Cell of interest centered in the field · bone marrow aspirate smear — 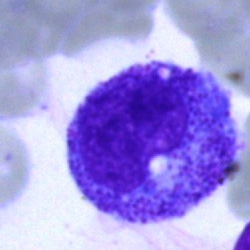 Showing a progranulocyte.